250×250 px. Bone marrow aspirate smear.
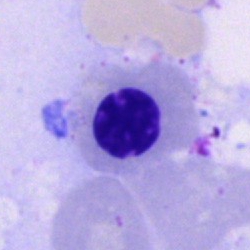 Q: Identify the cell.
A: Normoblast.